Cropped around one cell; bone marrow aspirate smear; MGG-stained
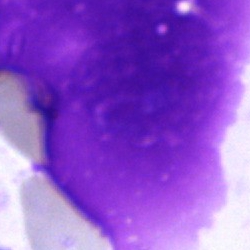 Showing an artifact.